Pappenheim-stained; bone marrow smear; cell of interest centered in the field.
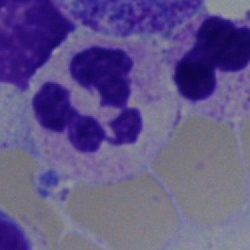
The cell shown is a segmented neutrophil.